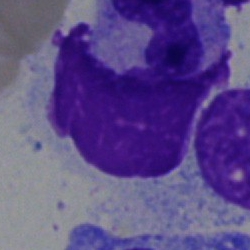

Morphology consistent with an artefact.